Bone marrow aspirate smear:
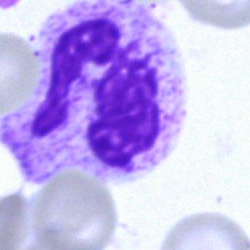 This is a polymorphonuclear neutrophil.